Bone marrow smear: 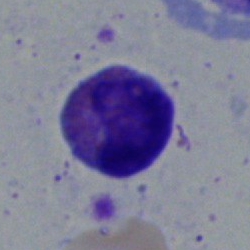Q: Identify the cell.
A: An eosinophilic granulocyte.